Bone marrow aspirate smear.
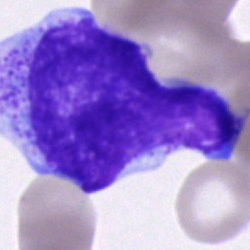
A promyelocyte.